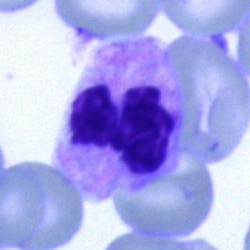
Morphological class = segmented neutrophil.